Bone marrow aspirate smear; field centered on one cell:
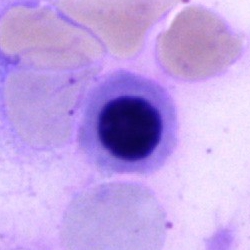 Cell: normoblast.